Peripheral blood smear:
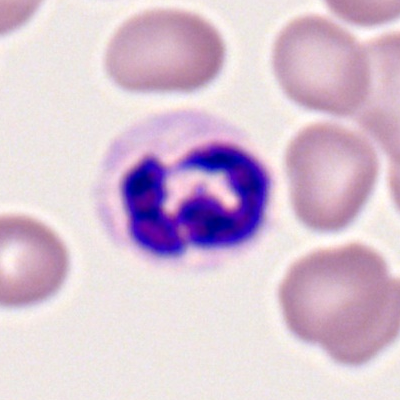
Classification = segmented neutrophil.